Bone marrow smear · 250×250.
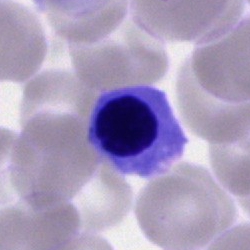
{"cell_type": "normoblast", "lineage": "erythroid"}